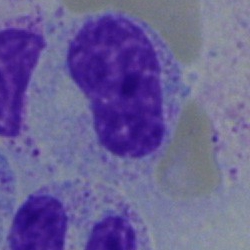 Cell at the center identified as a metamyelocyte.